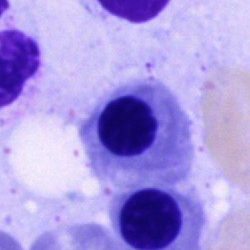
Showing a nucleated red cell.